Bone marrow aspirate smear. Brightfield microscopy, 40× oil immersion.
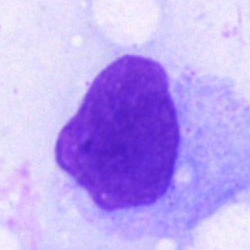Q: What is shown here?
A: This is an artefact.